Bone marrow aspirate smear
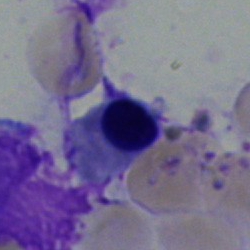
Q: What is the morphological classification of this cell?
A: It is a nucleated red cell.